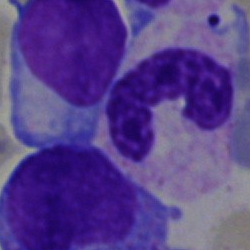

Cell type = stab cell.